Bone marrow aspirate smear; 40× oil immersion.
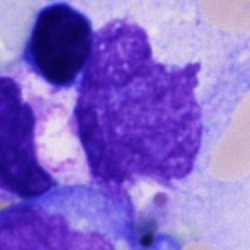Morphology consistent with an artefact.